Bone marrow smear
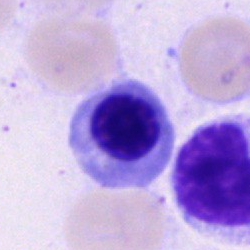

Morphology — nucleated red cell.